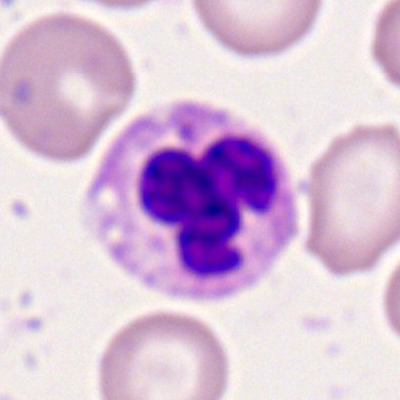
Showing a segmented neutrophil.